May-Grünwald-Giemsa stain · bone marrow smear — 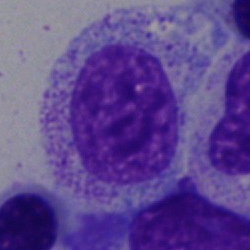Showing a promyelocyte.